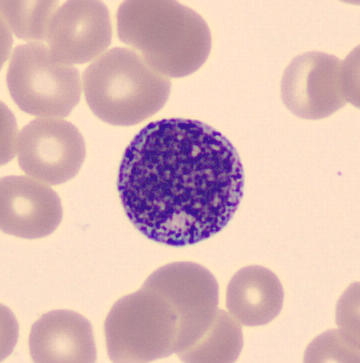Specimen: peripheral blood film.
Cell type: myelocyte. Image: May-Grünwald-Giemsa-stained. 360 by 363 pixels.